250×250 px; bone marrow smear:
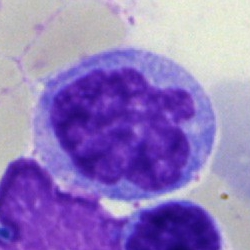
Monocyte.